Bone marrow aspirate smear · 250×250: 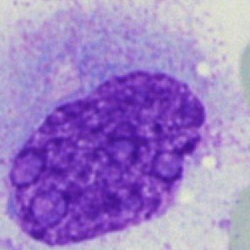Classification = artifact.